Bone marrow smear.
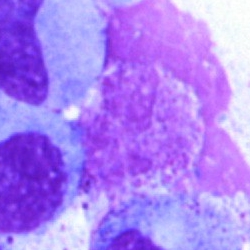
Morphological class — artefact.